Bone marrow aspirate smear — 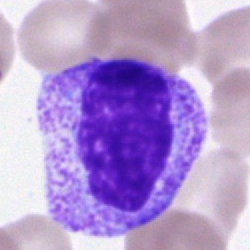 Impression → myelocyte.